May-Grünwald-Giemsa/Pappenheim stain; bone marrow aspirate smear; cropped around one cell: 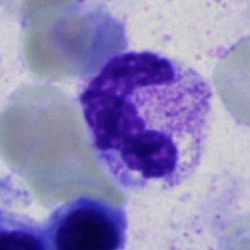 Q: Which cell type is shown here?
A: This is a polymorphonuclear neutrophil.